Bone marrow aspirate smear:
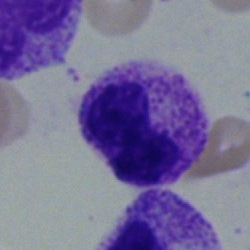
Metamyelocyte.